Bone marrow smear:
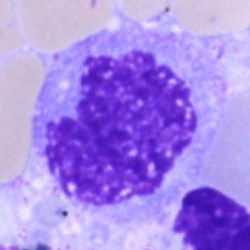 Morphology consistent with a monocyte.